40× objective, oil immersion. Bone marrow aspirate smear: 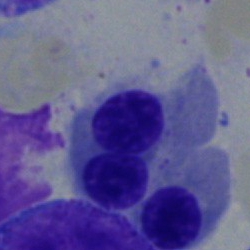 Erythroblast.